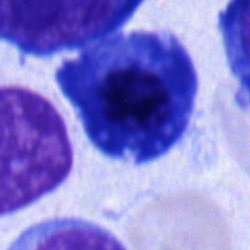Classification — plasmacyte.